Bone marrow smear; brightfield microscopy, 40× oil immersion; MGG-stained:
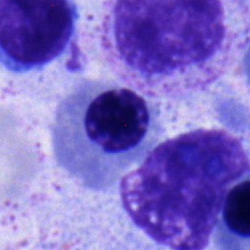
Cell type = nucleated red cell.